250 by 250 pixels · brightfield, 40× oil-immersion objective · bone marrow aspirate smear.
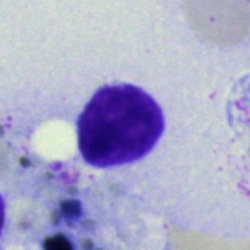
A lymphocyte.